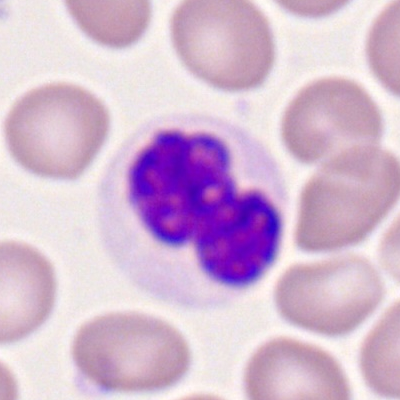
Q: What is shown here?
A: Neutrophil (segmented).